Peripheral blood film; May-Grünwald-Giemsa-stained
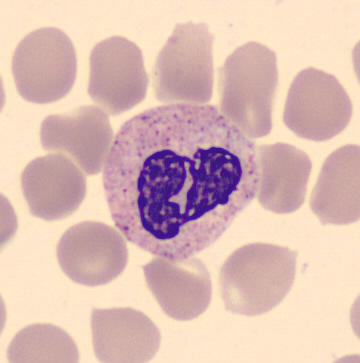

Morphological class = segmented neutrophil.